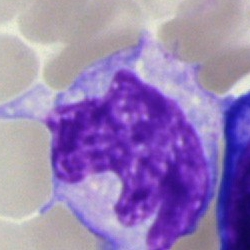This is a monocyte.